40× objective, oil immersion; bone marrow aspirate smear
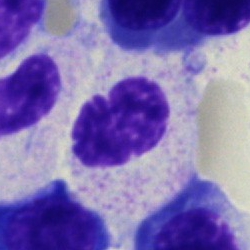
Cell at the center identified as a neutrophil (band).